250×250 · bone marrow aspirate smear — 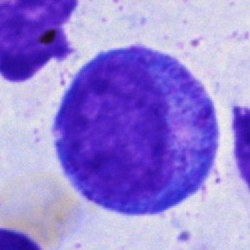Classification: progranulocyte.